Peripheral blood film.
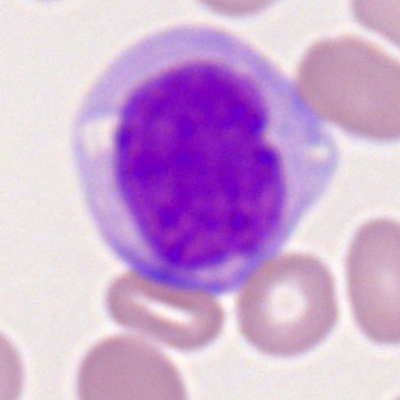
Q: What type of cell is this?
A: This is a monoblast.